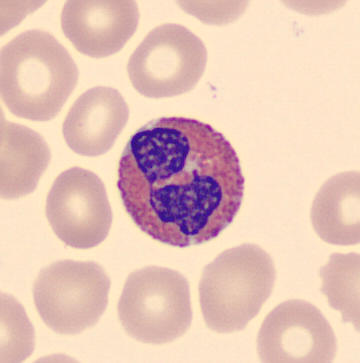

An eosinophilic granulocyte.

Peripheral blood smear; cropped around one cell; 360 by 363 pixels.